Bone marrow smear · 40× oil immersion · cropped around one cell — 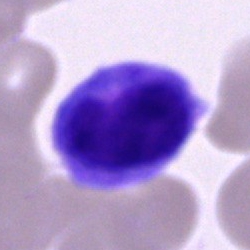
{"cell_type": "monocyte", "lineage": "myeloid"}